Bone marrow aspirate smear
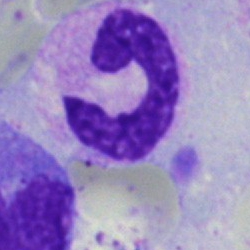Morphology → neutrophil (segmented).